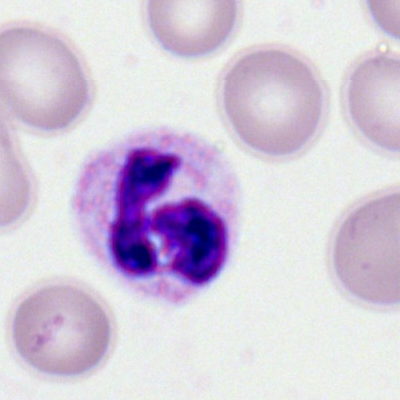

A segmented neutrophil.